Bone marrow smear; image size 250×250 — 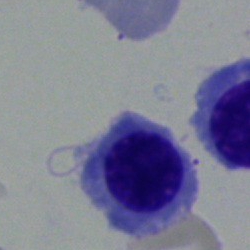This is an erythroblast.